Peripheral blood smear · Romanowsky-stained · cell of interest centered in the field
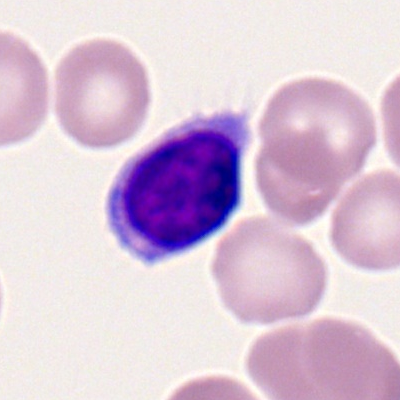
Specimen: peripheral blood film.
Classification: lymphocyte.